250×250 px · bone marrow smear
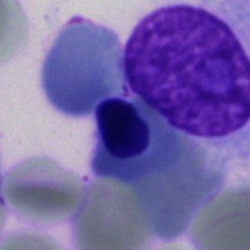
Specimen: bone marrow smear.
Cell: normoblast.
Lineage: erythroid.